Bone marrow aspirate smear; cell of interest centered in the field.
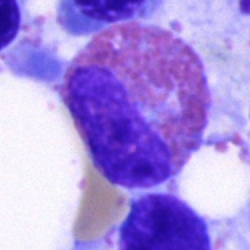 Specimen: bone marrow smear.
Morphological class: eosinophilic granulocyte.
Lineage: myeloid.